Field centered on one cell. Bone marrow smear.
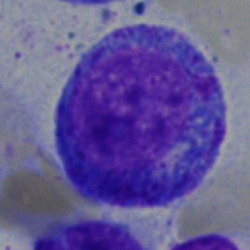Morphology — progranulocyte.